Bone marrow aspirate smear — 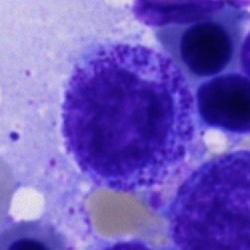Q: Which cell type is shown here?
A: A progranulocyte.